Bone marrow smear:
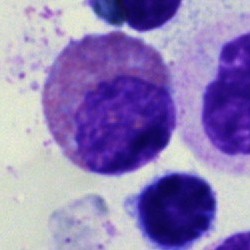Cell type = eosinophilic granulocyte.